40× oil immersion · bone marrow aspirate smear · 250×250 px: 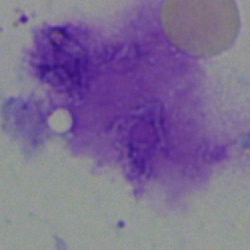This is an artifact.